Cropped around one cell; peripheral blood smear:
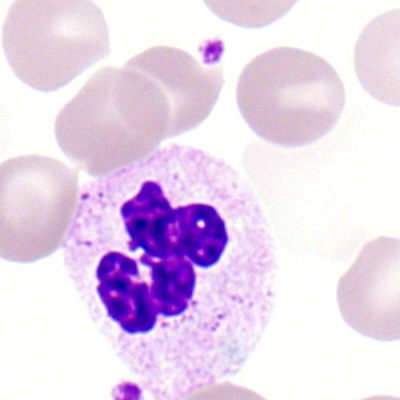
Cell at the center identified as a neutrophil (segmented).